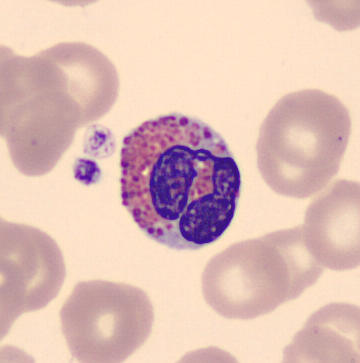Specimen: peripheral blood film.
Cell: eosinophilic granulocyte.
Lineage: myeloid.